Cropped around one cell; bone marrow smear.
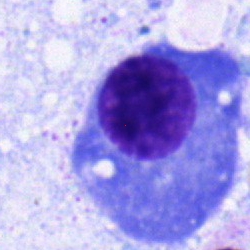
Specimen: bone marrow aspirate smear.
Cell type: plasmacyte.
Lineage: lymphoid.